Bone marrow smear: 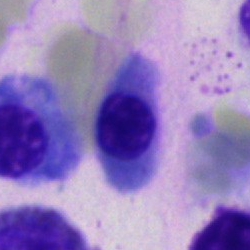

Morphology consistent with a nucleated red cell.